Bone marrow aspirate smear. 40× oil immersion. Pappenheim-stained: 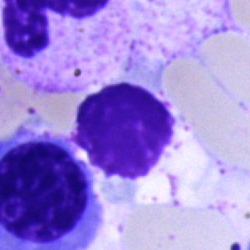
Specimen: bone marrow smear.
Cell: artefact.